Bone marrow smear — 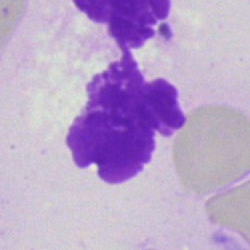

Cell type — artifact.